Bone marrow aspirate smear
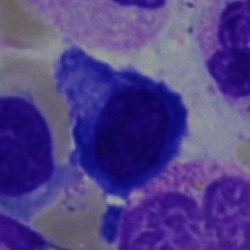Morphology — plasma cell.